Bone marrow aspirate smear — 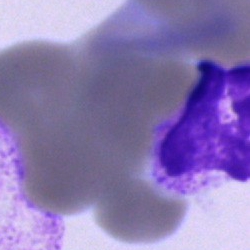

{"cell_type": "artifact"}